Bone marrow aspirate smear. May-Grünwald-Giemsa stain: 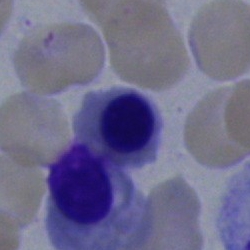Classification — erythroblast.